Image size 250×250. Bone marrow aspirate smear: 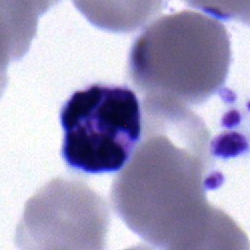
Specimen: bone marrow smear.
Morphological class: polymorphonuclear neutrophil.
Lineage: myeloid.